Bone marrow aspirate smear
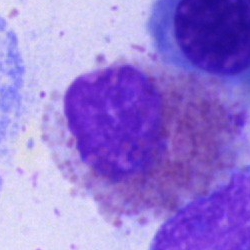 The cell shown is an eosinophil.